Bone marrow aspirate smear. Single-cell crop.
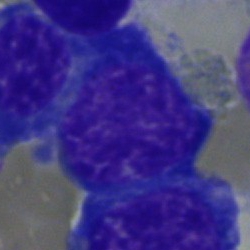Morphology consistent with a nucleated red cell.